Peripheral blood film.
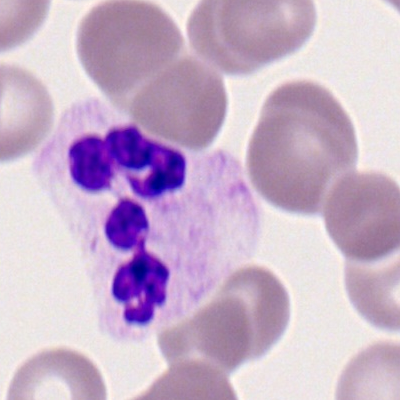 Classification: polymorphonuclear neutrophil.